Bone marrow smear
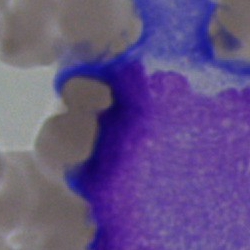Q: Which cell type is shown here?
A: It is a blast.